250×250 px; bone marrow smear — 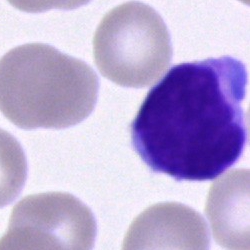
The cell shown is a lymphocyte.